Peripheral blood film: 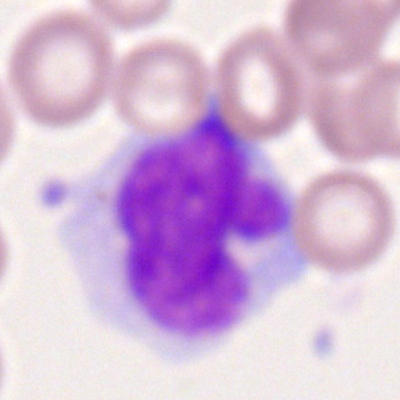 Showing a monocyte.